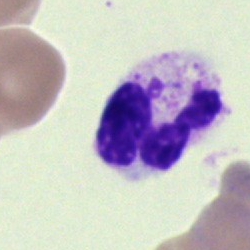
Bone marrow aspirate smear, cell at the center — polymorphonuclear neutrophil.